Peripheral blood smear
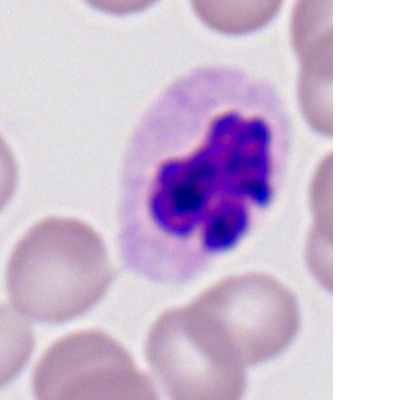Q: What is the morphological classification of this cell?
A: A neutrophil (segmented).